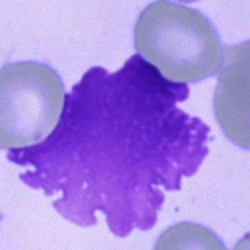Artefact.